Bone marrow aspirate smear — 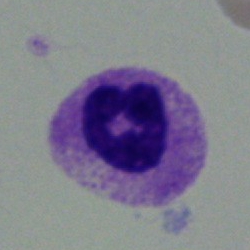
{"cell_type": "segmented neutrophil", "lineage": "myeloid"}